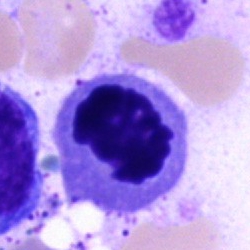

A nucleated red cell.